Bone marrow smear: 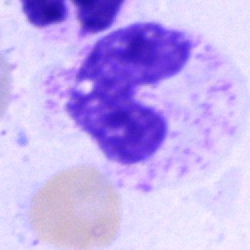The classification is stab cell.